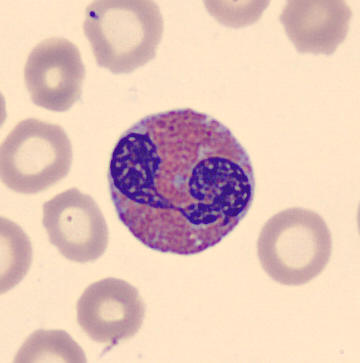Preparation: Automated cell imaging (CellaVision DM96); cropped around one cell; peripheral blood film.
Cell type — eosinophil.